Bone marrow aspirate smear: 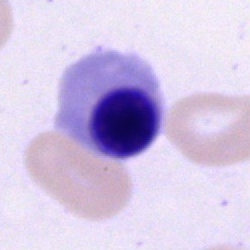Morphology consistent with a nucleated red blood cell.